Peripheral blood smear — 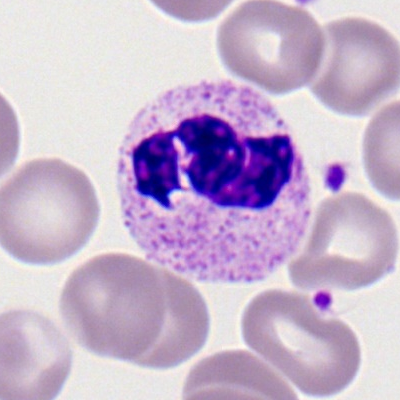

The cell shown is a segmented neutrophil.